Single-cell crop; 250×250 px; bone marrow aspirate smear:
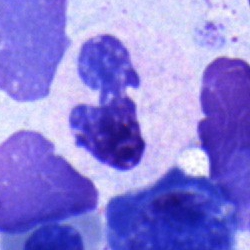

Q: What cell is this?
A: This is a neutrophil (segmented).